Bone marrow aspirate smear
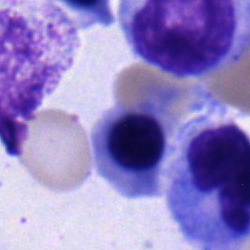

Morphology consistent with a normoblast.